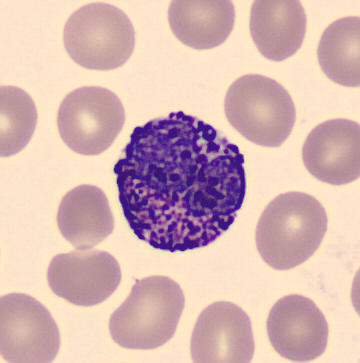

Specimen: peripheral blood smear.
Cell: basophilic granulocyte.